MGG-stained. Brightfield microscopy, 40× oil immersion. Bone marrow aspirate smear
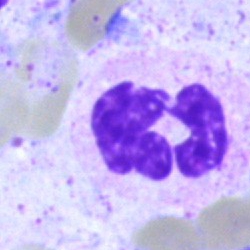

Cell at the center identified as a neutrophil (segmented).